Peripheral blood film. Single-cell crop: 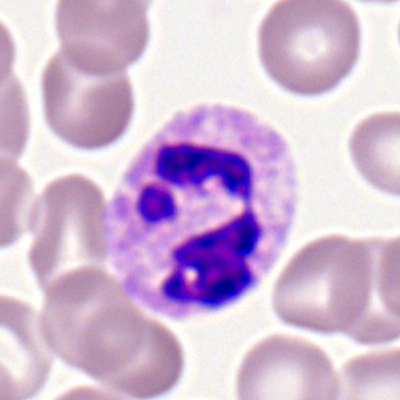 Q: What cell is this?
A: It is a polymorphonuclear neutrophil.